Bone marrow smear · image size 250×250 · brightfield, 40× oil-immersion objective
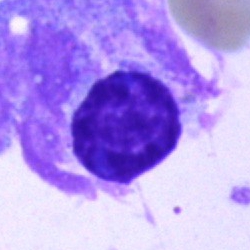
Cell type = plasma cell.